250 by 250 pixels · May-Grünwald-Giemsa/Pappenheim stain · bone marrow smear — 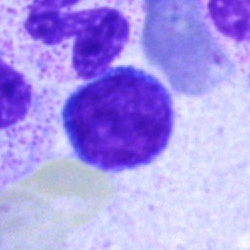 Classification = lymphocyte.